Bone marrow smear — 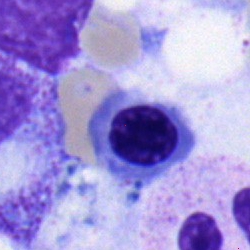This is a nucleated red blood cell.